Bone marrow smear · brightfield microscopy, 40× oil immersion:
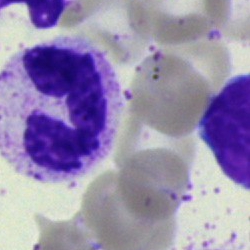
The cell shown is a neutrophil (segmented).